M8 digital microscope (Precipoint), 100× oil immersion · peripheral blood smear · Romanowsky stain:
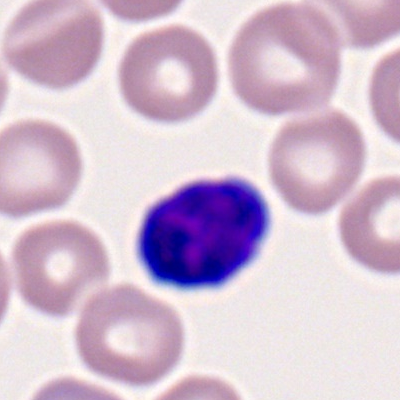
A lymphocyte.